Bone marrow smear: 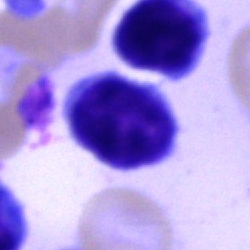 This is a lymphocyte.